Bone marrow aspirate smear — 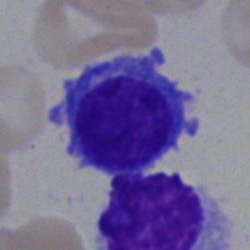Cell type = plasma cell.